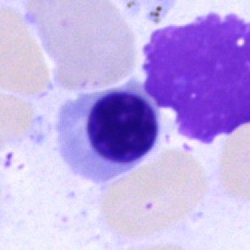
A nucleated red blood cell on a bone marrow smear.